Bone marrow smear; MGG-stained: 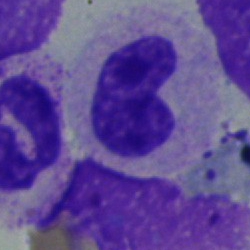

The cell is stab cell.